40× objective, oil immersion. Bone marrow aspirate smear: 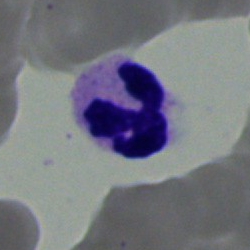

Specimen: bone marrow aspirate smear.
Morphological class: neutrophil (segmented).